Bone marrow aspirate smear:
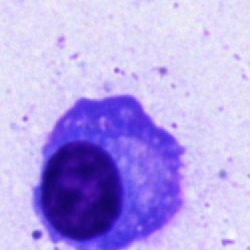 Q: Identify the cell.
A: This is a plasmacyte.